Bone marrow smear
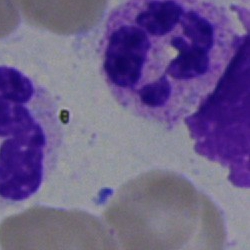
Cell: polymorphonuclear neutrophil.